Bone marrow smear.
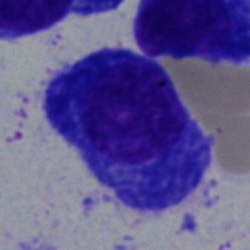Cell = plasmacyte.